400 by 400 pixels. Peripheral blood smear — 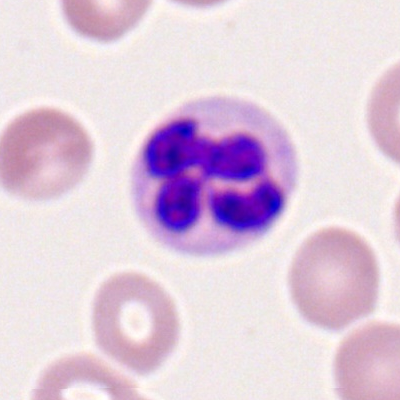 {"cell_type": "polymorphonuclear neutrophil"}